Bone marrow aspirate smear
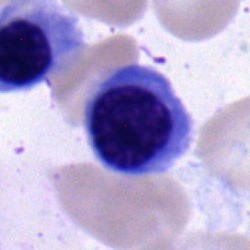
Morphology consistent with a nucleated red blood cell.